Bone marrow smear.
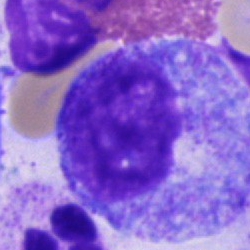

Q: What type of cell is this?
A: A progranulocyte.